40× oil immersion · bone marrow smear — 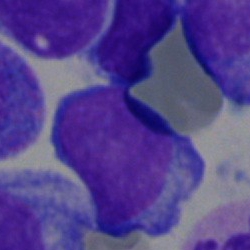The cell shown is a blast.